Bone marrow aspirate smear · cropped around one cell · 250×250:
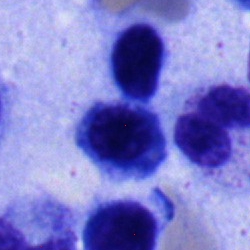

{"cell_type": "normoblast", "lineage": "erythroid"}